Bone marrow aspirate smear:
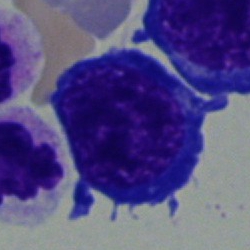Impression — erythroblast.